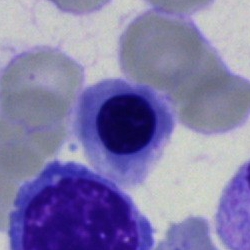

{"cell_type": "erythroblast", "lineage": "erythroid"}